Cell of interest centered in the field; bone marrow smear — 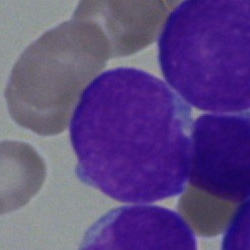

Cell at the center identified as a blast.